Bone marrow smear; 40× objective, oil immersion; cell of interest centered in the field — 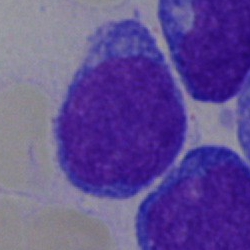

Morphology → progranulocyte.